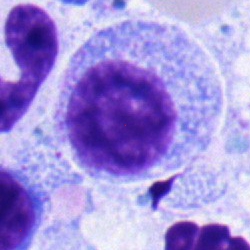Cell — myelocyte.